Bone marrow smear — 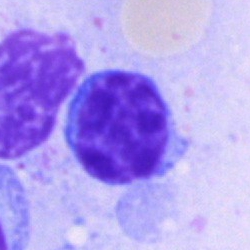

The cell shown is a lymphocyte.